Bone marrow aspirate smear. May-Grünwald-Giemsa stain:
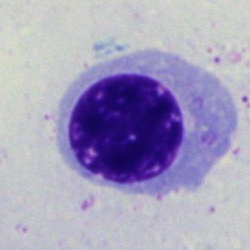

A normoblast.